Cropped around one cell; peripheral blood film — 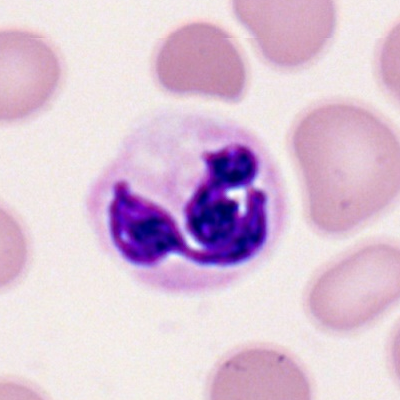

A neutrophil (segmented).